Peripheral blood smear:
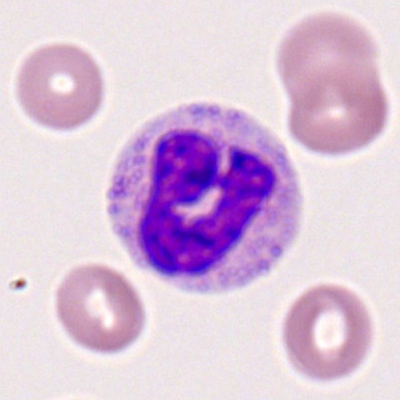Cell at the center identified as a segmented neutrophil.